Bone marrow smear — 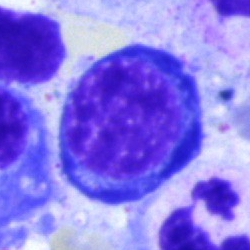

Cell type — nucleated red cell.